Brightfield, 100× oil-immersion objective. Peripheral blood film:
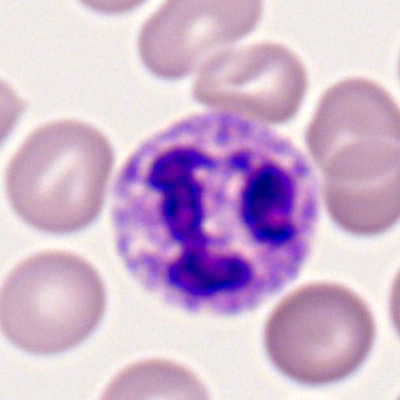 Q: Which cell type is shown here?
A: Segmented neutrophil.